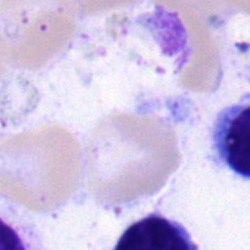

{"cell_type": "normoblast", "lineage": "erythroid"}